Bone marrow smear. 40× objective, oil immersion. Image size 250×250.
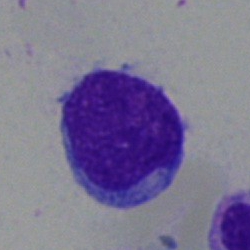
Impression → lymphocyte.